Bone marrow aspirate smear; 250 by 250 pixels; May-Grünwald-Giemsa stain
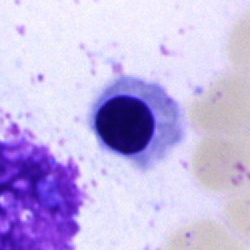Impression → normoblast.